Bone marrow smear
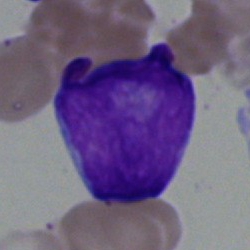 Morphological class = blast.